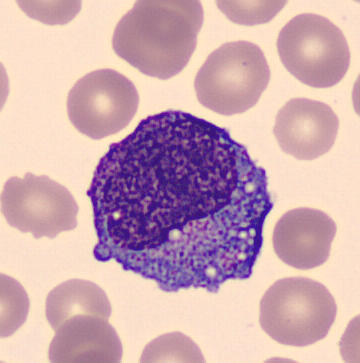 {"cell_type": "promyelocyte", "lineage": "myeloid"}